Bone marrow smear — 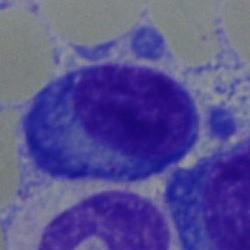Specimen: bone marrow smear.
Classification: plasma cell.